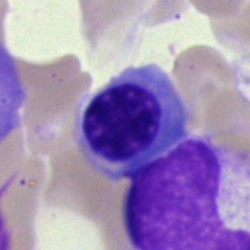
Showing a nucleated red blood cell.